Bone marrow smear
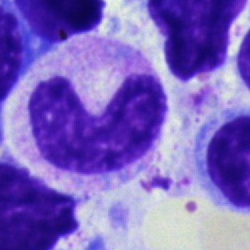 Morphology → neutrophil (band).